Peripheral blood film.
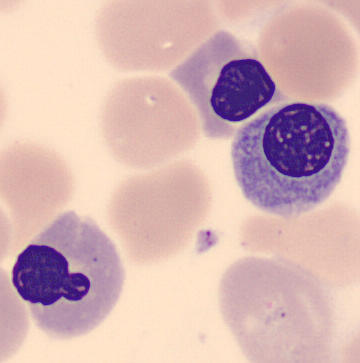
Identified as a normoblast.